Peripheral blood film · 400 by 400 pixels:
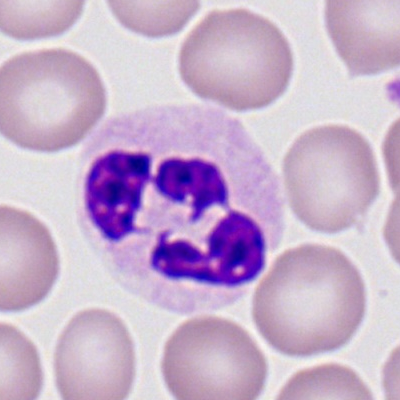

This is a polymorphonuclear neutrophil.